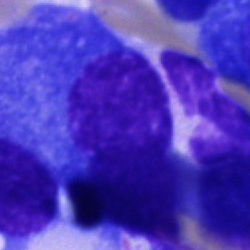Classification = plasma cell.